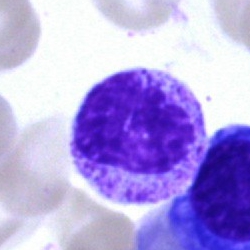

A myelocyte.